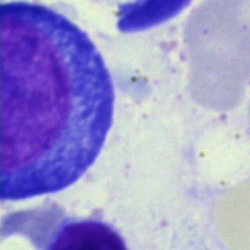 Cell type = proerythroblast.